Bone marrow smear — 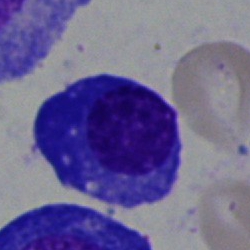
Impression — plasmacyte.